Bone marrow aspirate smear — 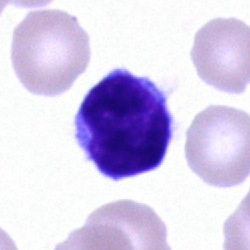 Cell = lymphocyte.